Bone marrow aspirate smear:
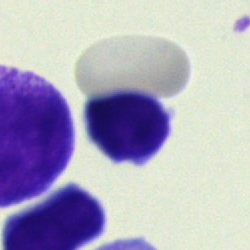

Cell type — lymphocyte.